250 by 250 pixels; bone marrow smear: 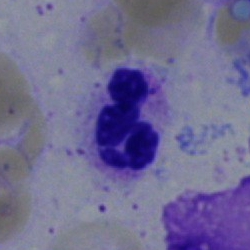 Classification = neutrophil (segmented).